Bone marrow aspirate smear · brightfield, 40× oil-immersion objective
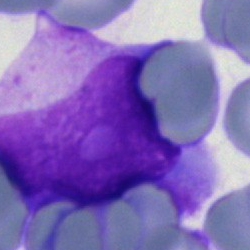Blast.